Cropped around one cell. Bone marrow aspirate smear:
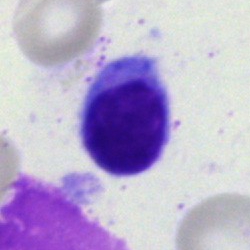Morphology consistent with a lymphocyte.